40× oil immersion. May-Grünwald-Giemsa/Pappenheim stain. Bone marrow aspirate smear — 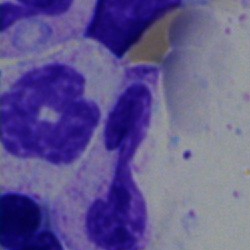Showing a neutrophil (segmented).